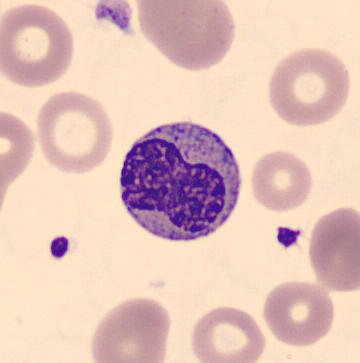

Q: Which cell type is shown here?
A: A metamyelocyte.

Peripheral blood smear · May Grünwald-Giemsa stain · field centered on one cell.